Bone marrow aspirate smear; brightfield microscopy, 40× oil immersion; May-Grünwald-Giemsa/Pappenheim stain:
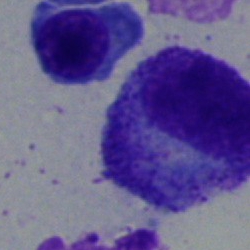

Classification: progranulocyte.